Image size 250×250 · bone marrow aspirate smear — 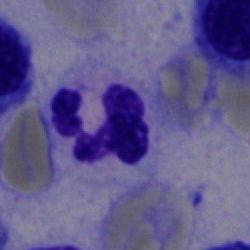 Showing a neutrophil (segmented).